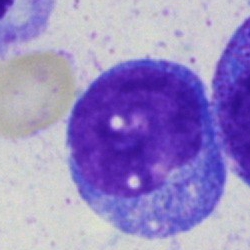
Specimen: bone marrow smear.
Classification: blast.